Bone marrow aspirate smear · 40× oil immersion: 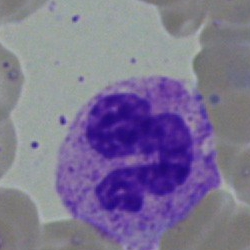 Q: Which cell type is shown here?
A: This is a segmented neutrophil.